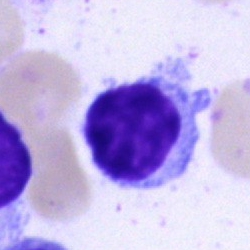Lymphocyte.